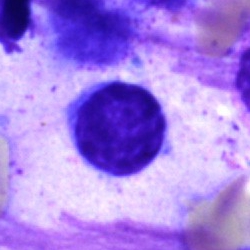 Morphological class — lymphocyte.